Bone marrow smear: 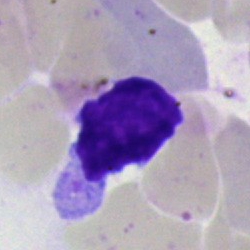
Q: What is shown here?
A: It is an artifact.